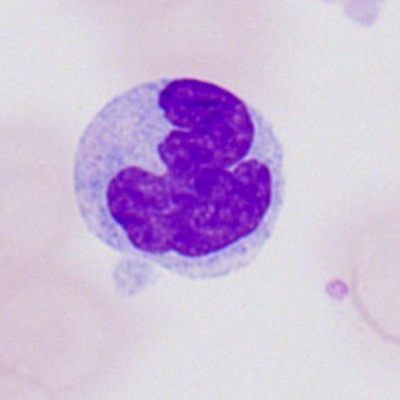

Specimen: peripheral blood smear.
Cell: monocyte.